100× oil immersion, 14.14 px/µm · field centered on one cell · peripheral blood film — 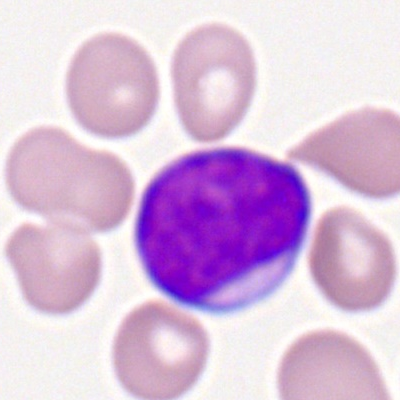 A myeloid blast.